Cell of interest centered in the field · 250×250 px · bone marrow smear:
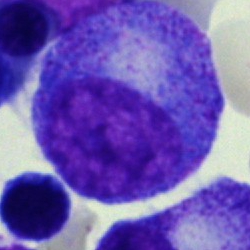
Specimen: bone marrow aspirate smear.
Cell: promyelocyte.
Lineage: myeloid.